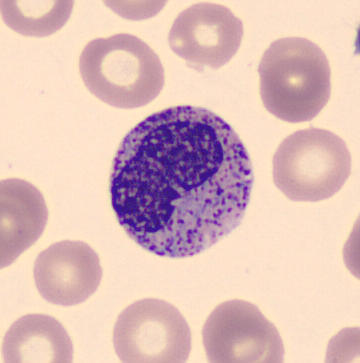Classification: metamyelocyte.

Automated cell imaging (CellaVision DM96); cropped around one cell; peripheral blood film.